Peripheral blood film.
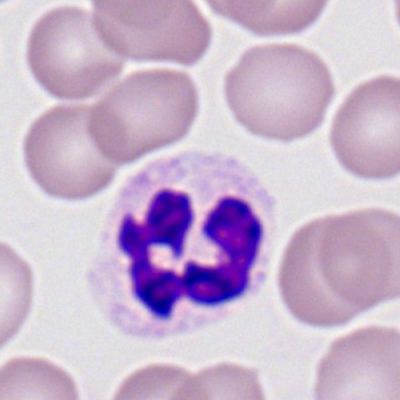{"cell_type": "segmented neutrophil"}